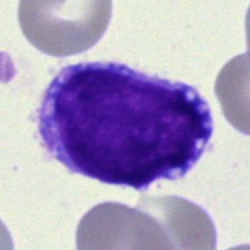
The cell type is lymphocyte.